Bone marrow smear.
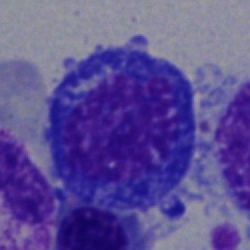 Morphology — nucleated red blood cell.